Bone marrow aspirate smear · Pappenheim-stained.
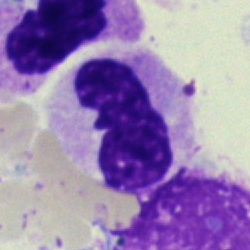 Cell = band neutrophil.